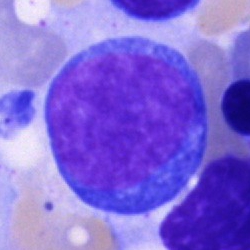

Blast.